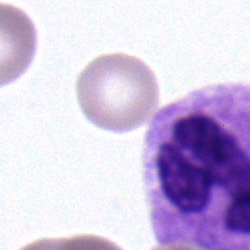
{"cell_type": "segmented neutrophil", "lineage": "myeloid"}